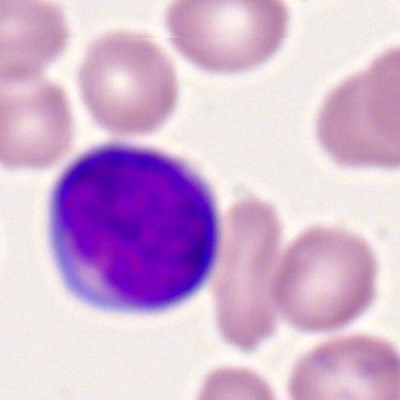 Cell: lymphocyte.